Bone marrow smear — 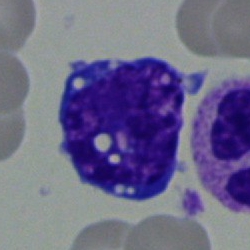

{"cell_type": "blast cell"}